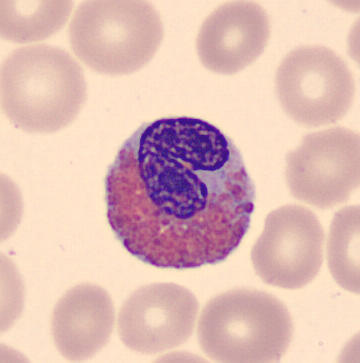
From a peripheral blood smear: an eosinophil.